Field centered on one cell · bone marrow smear: 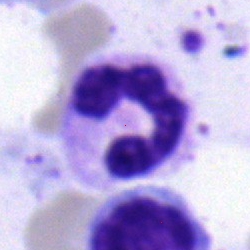
Morphology — segmented neutrophil.